Bone marrow smear; image size 250×250:
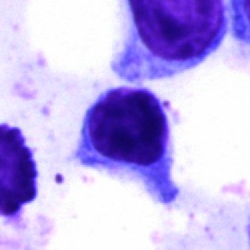

Cell: lymphocyte.